40× oil immersion · bone marrow smear:
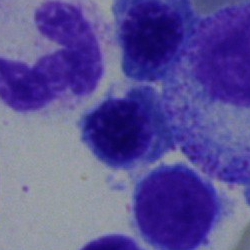 Classification = nucleated red blood cell.